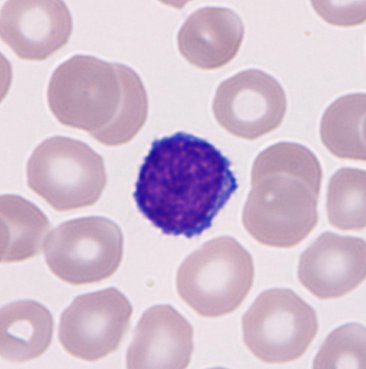Image: Single-cell crop. Peripheral blood smear.

{"cell_type": "lymphocyte"}